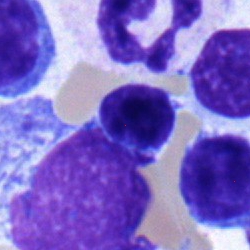

Specimen: bone marrow aspirate smear.
Cell type: nucleated red cell.